250×250 px; cropped around one cell; bone marrow aspirate smear:
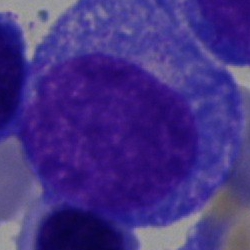Progranulocyte.